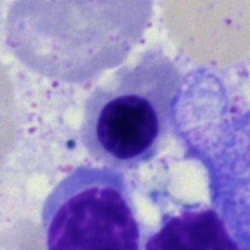
Specimen: bone marrow smear.
Morphological class: normoblast.
Lineage: erythroid.